Bone marrow smear — 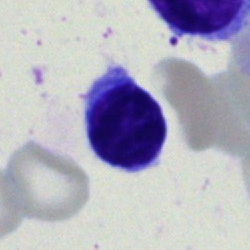

Showing a lymphocyte.